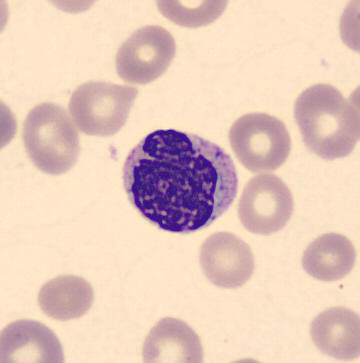
Peripheral blood film, cell at the center — metamyelocyte.